Bone marrow aspirate smear. 250×250 px — 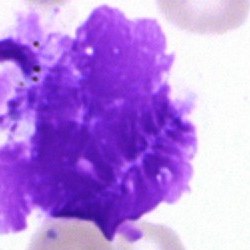
Morphology consistent with an artifact.